Bone marrow aspirate smear
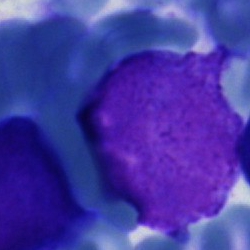 Specimen: bone marrow aspirate smear.
Classification: blast cell.